May-Grünwald-Giemsa/Pappenheim stain · 250×250 px · bone marrow aspirate smear
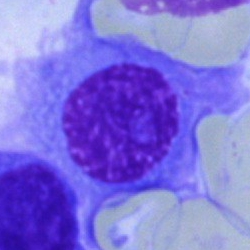
{"cell_type": "plasmacyte", "lineage": "lymphoid"}